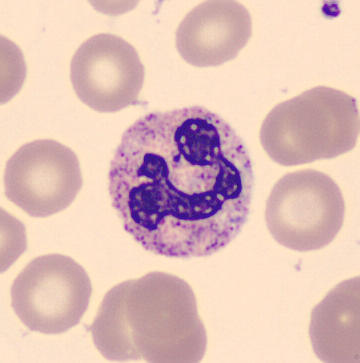Specimen: peripheral blood smear.
Cell: polymorphonuclear neutrophil.
Lineage: myeloid.